Bone marrow smear
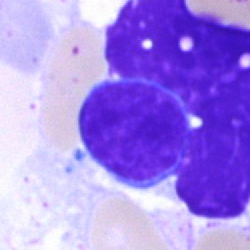

Q: Identify the cell.
A: Lymphocyte.